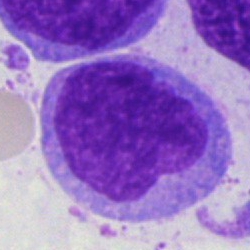
Cell — monocyte.